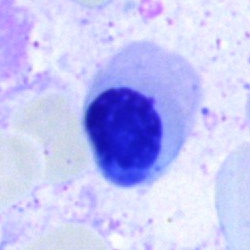
{"cell_type": "erythroblast", "lineage": "erythroid"}